40× oil immersion; bone marrow aspirate smear:
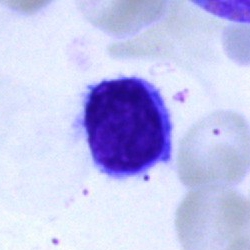
The cell shown is a lymphocyte.